Bone marrow smear · single-cell crop — 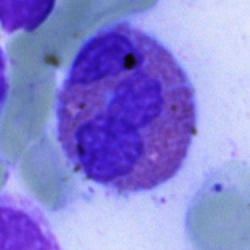The cell type is eosinophil.